Bone marrow smear. 40× objective, oil immersion.
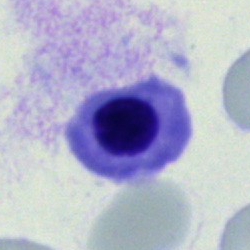
Cell type — erythroblast.